Bone marrow smear. MGG-stained:
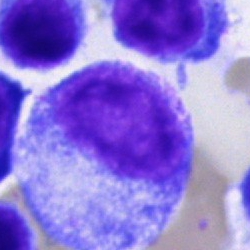
Q: Identify the cell.
A: A promyelocyte.